Single-cell crop; bone marrow aspirate smear.
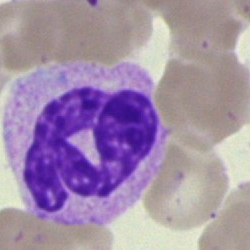The morphological class is segmented neutrophil.